40× objective, oil immersion; bone marrow aspirate smear
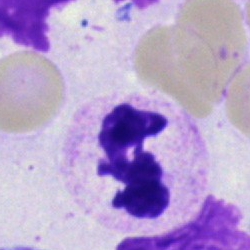
Morphological class = segmented neutrophil.